Bone marrow aspirate smear; single-cell crop.
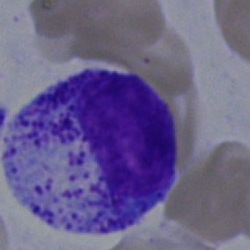Morphology — promyelocyte.